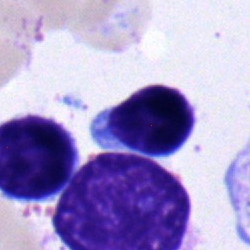

{"cell_type": "lymphocyte", "lineage": "lymphoid"}